Bone marrow aspirate smear · May-Grünwald-Giemsa stain · 40× objective, oil immersion:
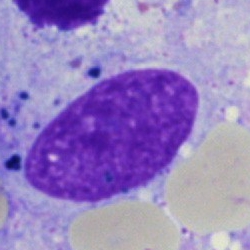

The cell is artefact.